Bone marrow smear · field centered on one cell — 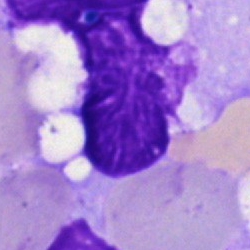Classification — artefact.